Bone marrow smear. Cell of interest centered in the field.
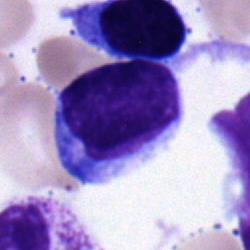Impression → lymphocyte.